Bone marrow smear
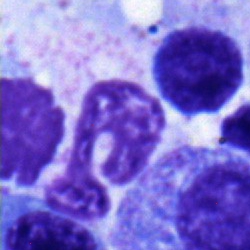
Impression → band neutrophil.